Bone marrow smear:
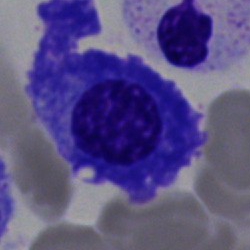Morphology → plasma cell.